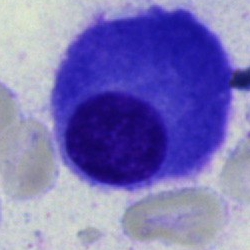

Q: What cell is this?
A: A plasma cell.